Bone marrow aspirate smear — 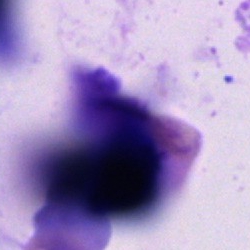 Cell type — artefact.